Field centered on one cell; bone marrow aspirate smear:
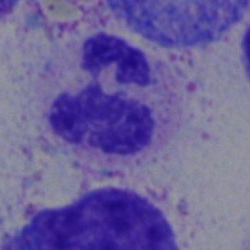
Cell: polymorphonuclear neutrophil.